Peripheral blood film; 100× objective, oil immersion.
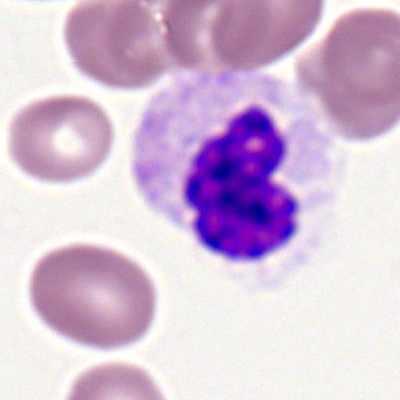
Classification: neutrophil (segmented).